MGG-stained; cropped around one cell; bone marrow aspirate smear: 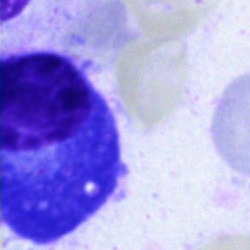
Showing a plasma cell.